Bone marrow smear — 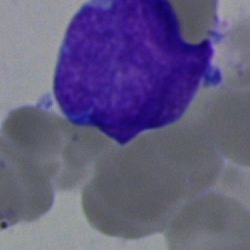
This is a blast cell.